Bone marrow smear.
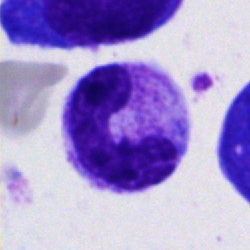The classification is band neutrophil.